Bone marrow aspirate smear · May-Grünwald-Giemsa stain:
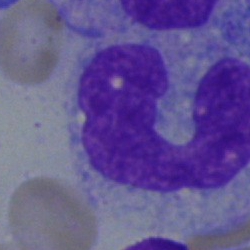

Cell = monocyte.